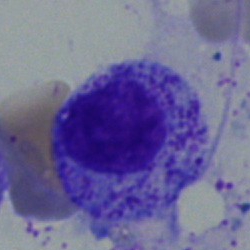Cell type — myelocyte.